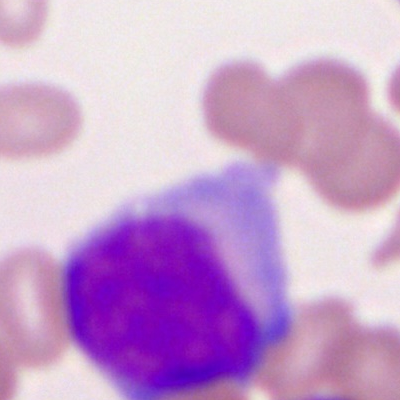

The cell is myeloid blast.